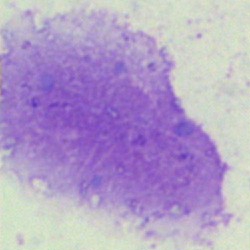

Impression → artifact.